Peripheral blood film. Image size 400×400
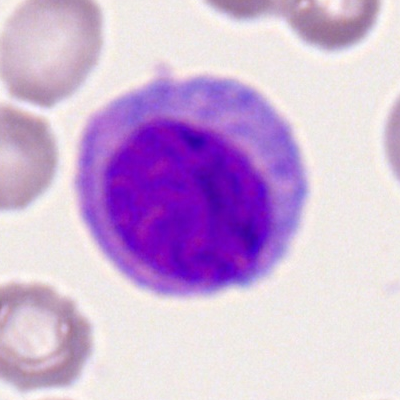 Q: What is shown here?
A: It is a monocyte.